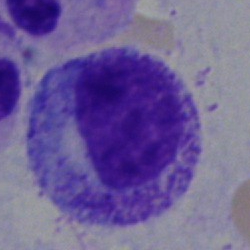
Single-cell crop from a bone marrow smear: progranulocyte.